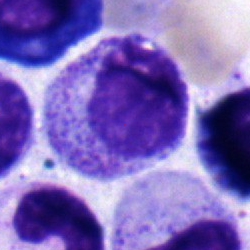{"cell_type": "myelocyte"}